MGG-stained · bone marrow aspirate smear: 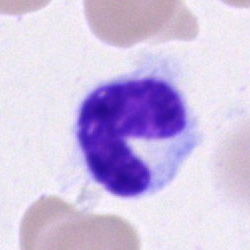 Cell at the center identified as a band-form neutrophil.